40× oil immersion · bone marrow aspirate smear — 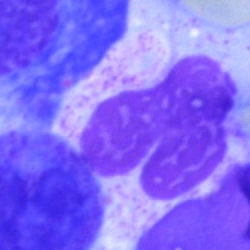 Specimen: bone marrow aspirate smear.
Morphological class: artefact.